Bone marrow aspirate smear:
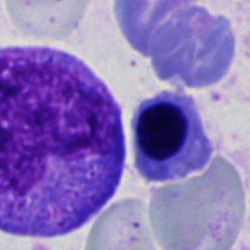
Morphology consistent with a nucleated red cell.